Pappenheim-stained · bone marrow smear · cropped around one cell — 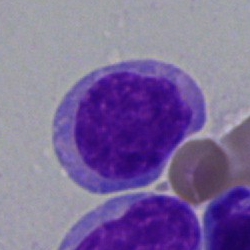 Morphology consistent with a blast cell.